Bone marrow aspirate smear:
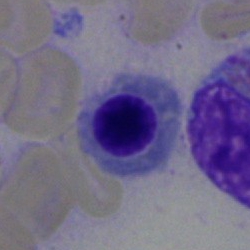
Classification = erythroblast.